May-Grünwald-Giemsa/Pappenheim stain; brightfield microscopy, 40× oil immersion; bone marrow aspirate smear.
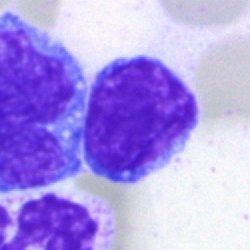
{"cell_type": "lymphocyte", "lineage": "lymphoid"}